250 by 250 pixels · bone marrow smear · 40× objective, oil immersion.
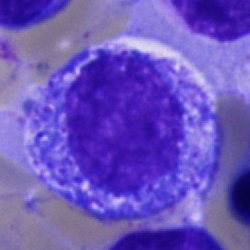 Morphology → promyelocyte.